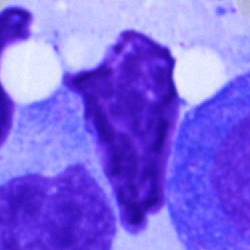Single-cell crop from a bone marrow smear: artefact.